Bone marrow smear. Brightfield microscopy, 40× oil immersion
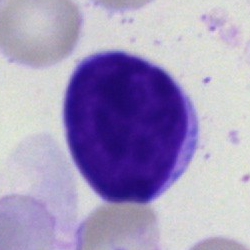
Q: What is shown here?
A: Lymphocyte.